Cropped around one cell; bone marrow smear; brightfield, 40× oil-immersion objective: 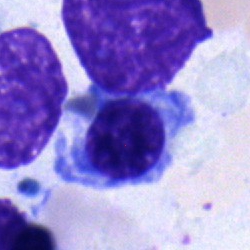
Showing a nucleated red blood cell.